Bone marrow aspirate smear. Cropped around one cell: 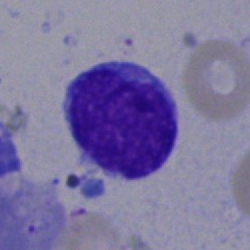
Morphology consistent with a blast cell.